Bone marrow smear — 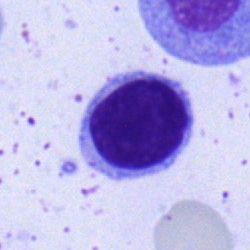Morphology → lymphocyte.